Bone marrow smear: 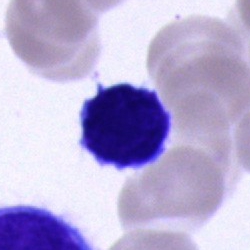{"cell_type": "lymphocyte"}